Peripheral blood smear; cropped around one cell:
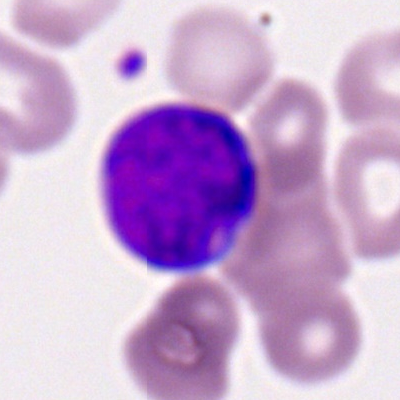

Cell type — myeloblast.